Bone marrow smear: 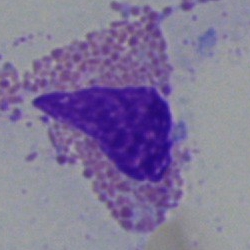Q: Identify the cell.
A: An eosinophil.